Bone marrow aspirate smear:
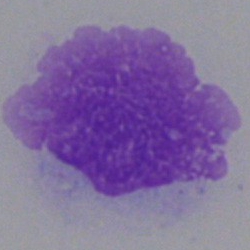

Cell at the center identified as an artifact.